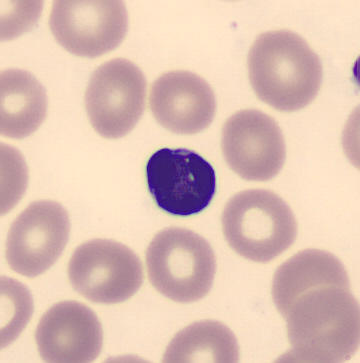

Morphology consistent with a lymphocyte.
Image: Peripheral blood film.